Bone marrow aspirate smear: 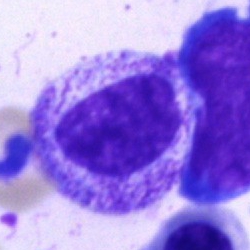 Specimen: bone marrow aspirate smear.
Morphological class: myelocyte.
Lineage: myeloid.